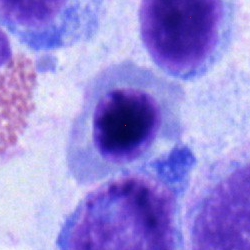
Q: What is the morphological classification of this cell?
A: Normoblast.